Bone marrow aspirate smear: 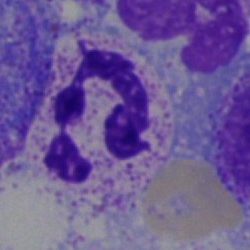
Cell at the center identified as a neutrophil (segmented).